Bone marrow smear
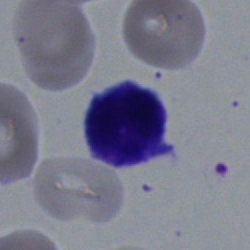The cell shown is a lymphocyte.